Bone marrow aspirate smear
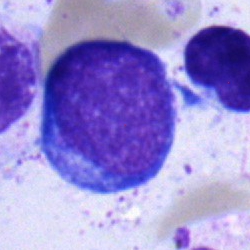Morphology consistent with a blast.